Bone marrow smear:
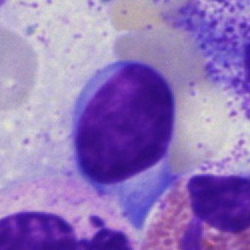Morphological class: lymphocyte.